Bone marrow aspirate smear. May-Grünwald-Giemsa stain — 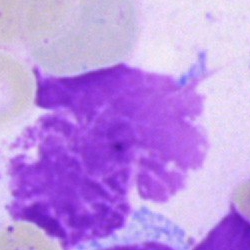
Specimen: bone marrow smear.
Cell: artefact.